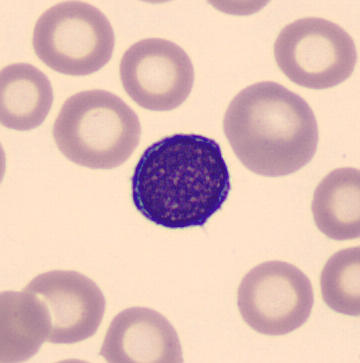

Preparation: Peripheral blood film. Classification = lymphocyte.